Bone marrow smear:
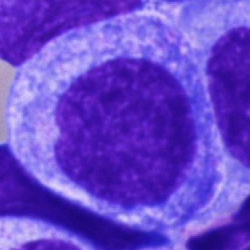
The cell type is progranulocyte.